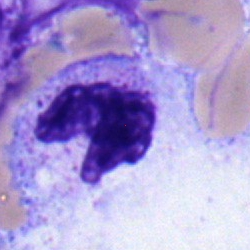Impression — segmented neutrophil.